Bone marrow smear
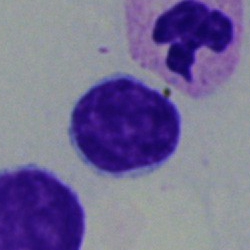

Cell = lymphocyte.